250×250 px. Bone marrow smear — 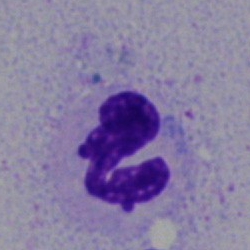

The cell shown is a neutrophil (segmented).